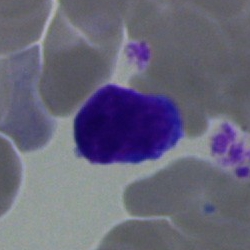
{"cell_type": "lymphocyte", "lineage": "lymphoid"}